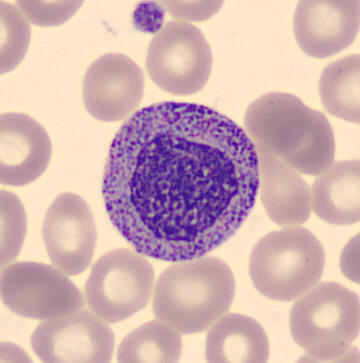

This is a promyelocyte.

Peripheral blood smear.